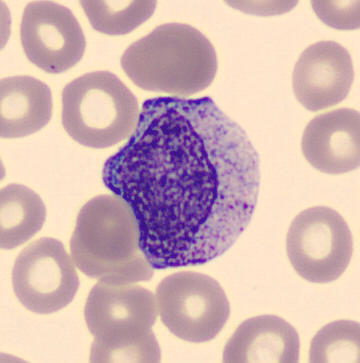

The cell shown is a promyelocyte.